Peripheral blood film.
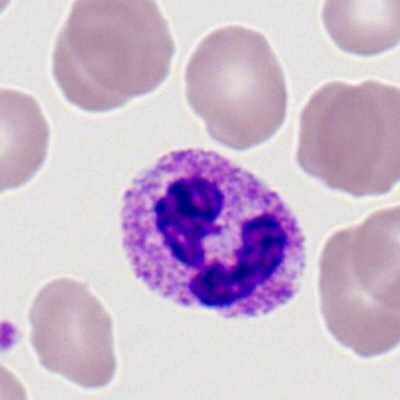
Morphological class — polymorphonuclear neutrophil.